250×250; bone marrow aspirate smear:
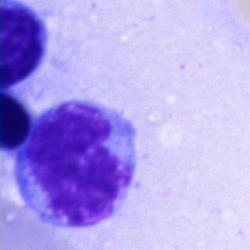

A lymphocyte.